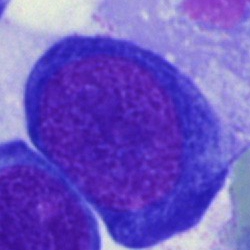 Morphology consistent with a pronormoblast.